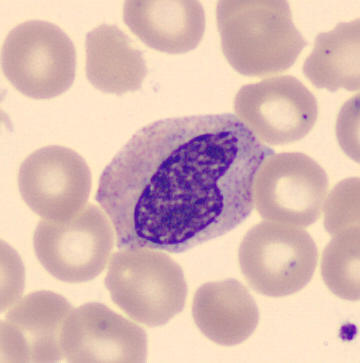Image: Peripheral blood smear.
Morphology consistent with a metamyelocyte.